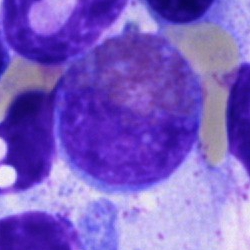
Bone marrow smear showing an eosinophilic granulocyte.